Romanowsky-stained. Peripheral blood smear. M8 digital microscope (Precipoint), 100× oil immersion
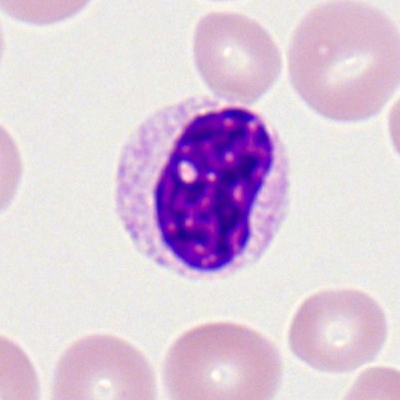 The cell type is segmented neutrophil.